Peripheral blood film — 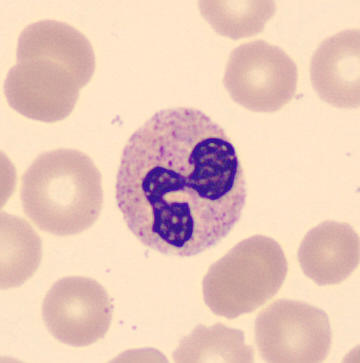The cell is segmented neutrophil.